Bone marrow aspirate smear — 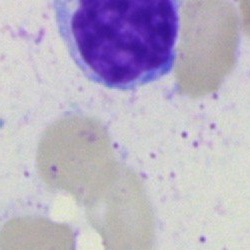

Q: What is shown here?
A: An artefact.